Bone marrow smear; cropped around one cell.
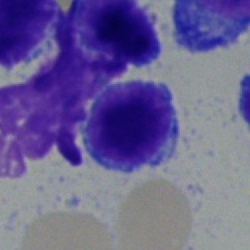Morphology → lymphocyte.